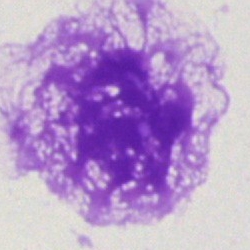
Specimen: bone marrow aspirate smear.
Cell type: artifact.